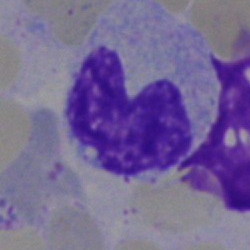
Specimen: bone marrow aspirate smear.
Classification: neutrophil (band).
Lineage: myeloid.